Single-cell crop; May-Grünwald-Giemsa stain; bone marrow smear:
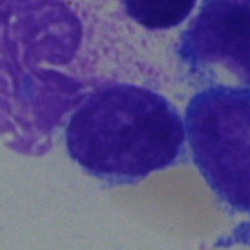

A lymphocyte.